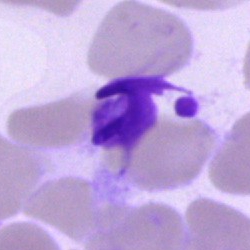Cell = artefact.